Bone marrow aspirate smear: 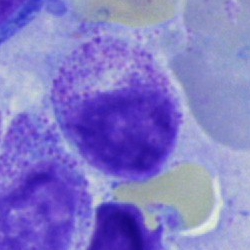

Morphological class = myelocyte.